Bone marrow aspirate smear. May-Grünwald-Giemsa stain. 250×250 px: 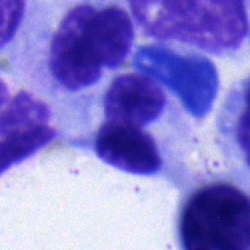 Cell type = stab cell.